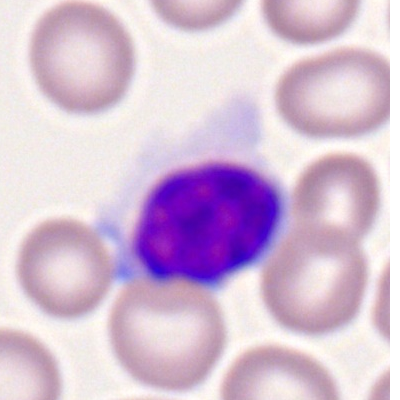
Morphology → typical lymphocyte.